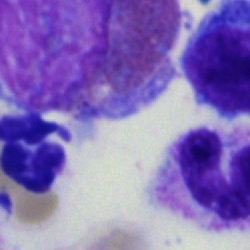The morphological class is artefact.